Cell of interest centered in the field; bone marrow aspirate smear: 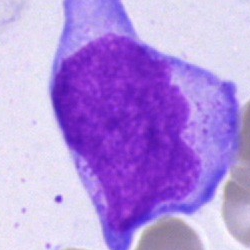
Q: Which cell type is shown here?
A: Blast.